40× oil immersion · bone marrow smear · 250×250 px:
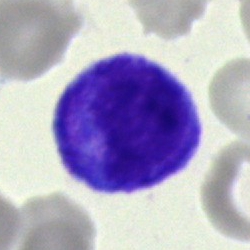

Morphology consistent with a promyelocyte.